Bone marrow aspirate smear
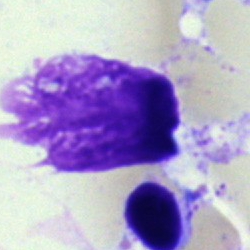This is an artefact.